Bone marrow smear: 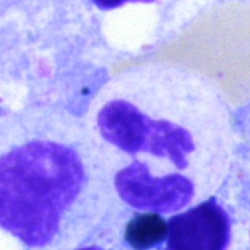

Impression — polymorphonuclear neutrophil.